Bone marrow smear:
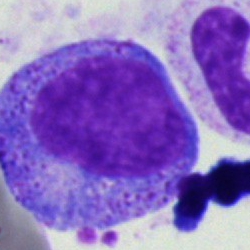
Specimen: bone marrow aspirate smear.
Morphological class: progranulocyte.